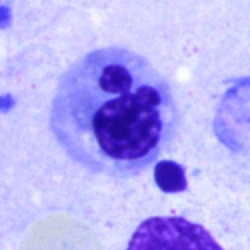
Q: What cell is this?
A: This is a nucleated red blood cell.